Bone marrow smear — 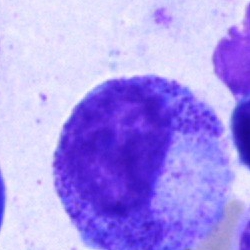

This is a progranulocyte.